Brightfield, 40× oil-immersion objective · bone marrow aspirate smear
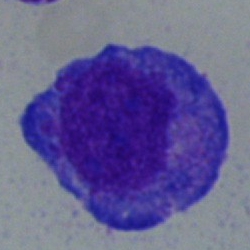The cell shown is a promyelocyte.